Bone marrow smear:
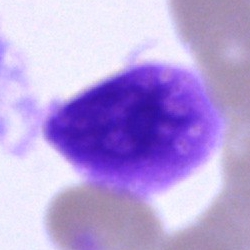
An artefact.